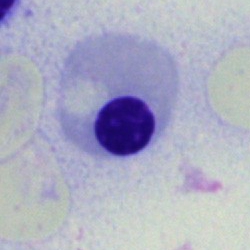 Bone marrow smear showing a nucleated red blood cell.